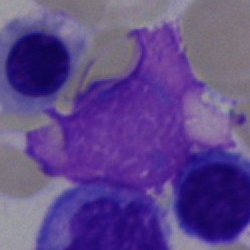Q: What is shown here?
A: This is an artefact.